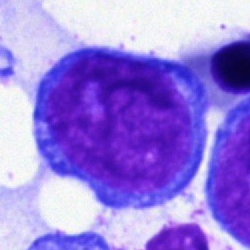Specimen: bone marrow smear.
Classification: blast.